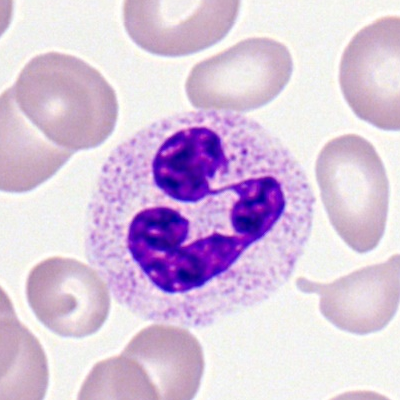

Q: Identify the cell.
A: This is a neutrophil (segmented).